MGG-stained. Bone marrow smear — 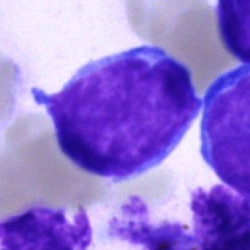

Morphological class — blast.